Bone marrow aspirate smear. Brightfield, 40× oil-immersion objective. Cell of interest centered in the field: 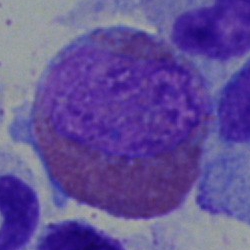
Q: What cell is this?
A: This is an eosinophilic granulocyte.